Cell of interest centered in the field; bone marrow smear; May-Grünwald-Giemsa stain — 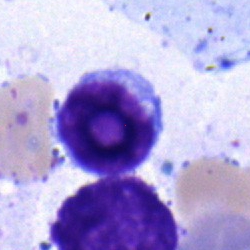 Morphology consistent with a lymphocyte.